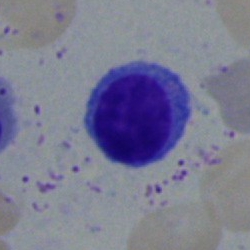
Q: What type of cell is this?
A: This is a lymphocyte.